Bone marrow smear:
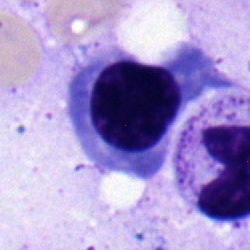 Showing a normoblast.